Bone marrow smear:
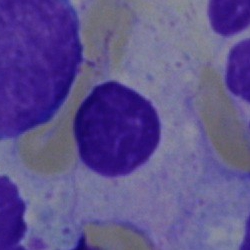
Q: What is shown here?
A: This is a lymphocyte.